Bone marrow aspirate smear.
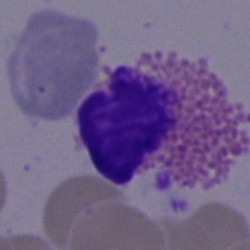
Cell at the center identified as an eosinophil.